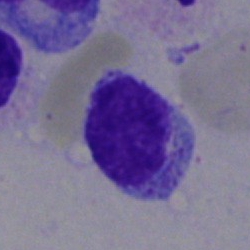
Specimen: bone marrow aspirate smear.
Morphological class: lymphocyte.
Lineage: lymphoid.